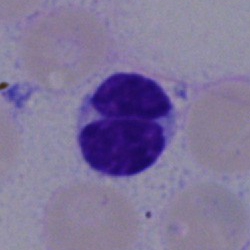 Lymphocyte.